Bone marrow smear; 40× objective, oil immersion: 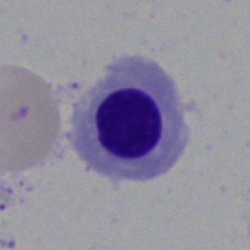{"cell_type": "normoblast", "lineage": "erythroid"}